Bone marrow smear — 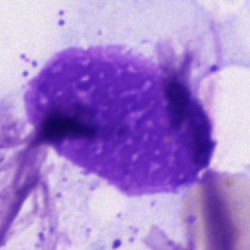 Morphology consistent with an artefact.